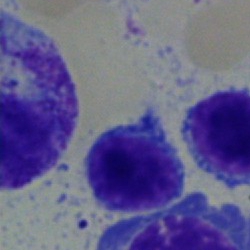 {"cell_type": "lymphocyte", "lineage": "lymphoid"}